Single-cell crop · peripheral blood smear
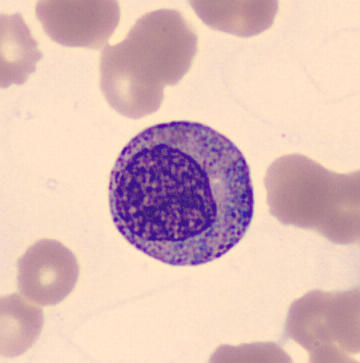

Specimen: peripheral blood film.
Morphological class: myelocyte.